Bone marrow smear · 40× objective, oil immersion · image size 250×250
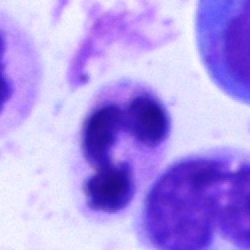

{"cell_type": "neutrophil (segmented)", "lineage": "myeloid"}